Pappenheim-stained · bone marrow smear: 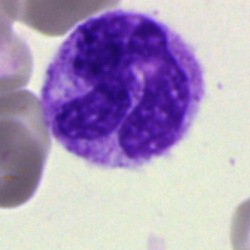Showing a segmented neutrophil.